Bone marrow smear:
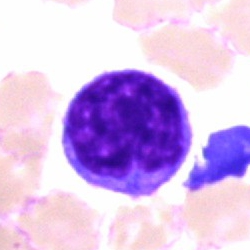

This is a lymphocyte.